Bone marrow aspirate smear:
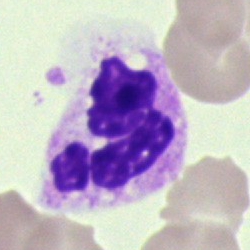

A neutrophil (segmented).